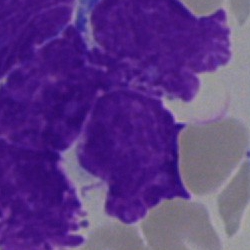
The morphological class is artefact.